40× oil immersion · bone marrow aspirate smear: 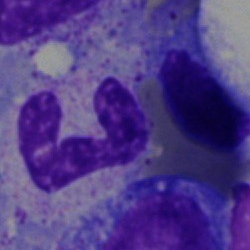

Q: Identify the cell.
A: This is a segmented neutrophil.